MGG-stained. Bone marrow smear. Cropped around one cell
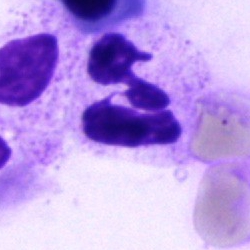
Cell at the center identified as a segmented neutrophil.